Brightfield microscopy, 40× oil immersion · bone marrow aspirate smear · cropped around one cell: 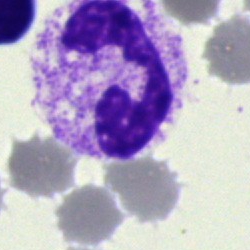

Specimen: bone marrow aspirate smear.
Classification: neutrophil (segmented).
Lineage: myeloid.